Bone marrow smear
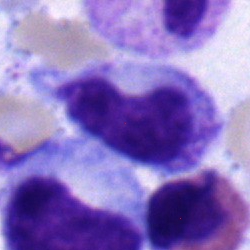 Cell type — metamyelocyte.